Bone marrow smear; 250×250; Pappenheim-stained: 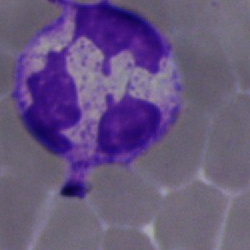

Q: What is the morphological classification of this cell?
A: A segmented neutrophil.